Peripheral blood film: 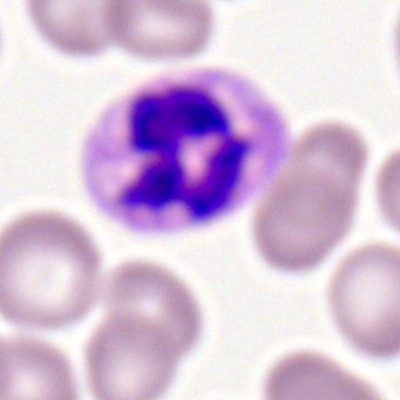

Showing a neutrophil (segmented).